250 by 250 pixels. May-Grünwald-Giemsa/Pappenheim stain. Bone marrow aspirate smear — 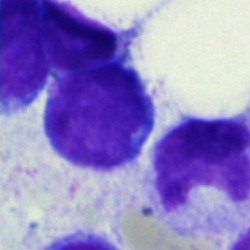Cell: lymphocyte.